40× objective, oil immersion; cell of interest centered in the field; bone marrow smear.
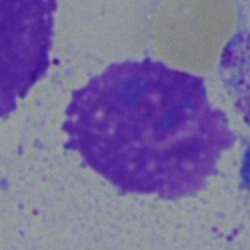Morphology consistent with a plasma cell.